May-Grünwald-Giemsa/Pappenheim stain · bone marrow smear:
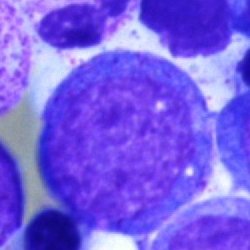
Q: Identify the cell.
A: Promyelocyte.